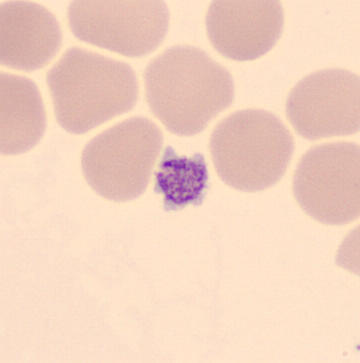 The classification is thrombocyte.
Peripheral blood smear.